Bone marrow smear: 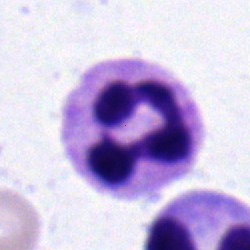

Specimen: bone marrow smear.
Cell: neutrophil (segmented).
Lineage: myeloid.